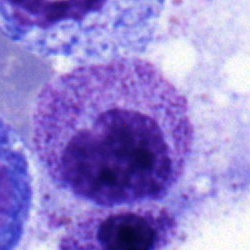

Myelocyte.